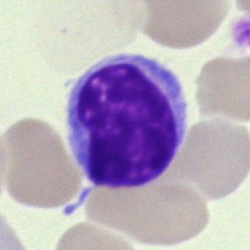
Classification — lymphocyte.